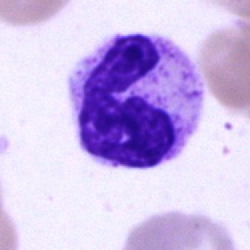 Q: Which cell type is shown here?
A: This is a polymorphonuclear neutrophil.